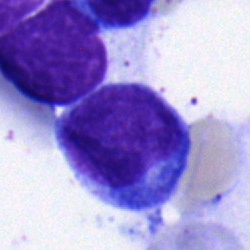 Q: Identify the cell.
A: This is a lymphocyte.